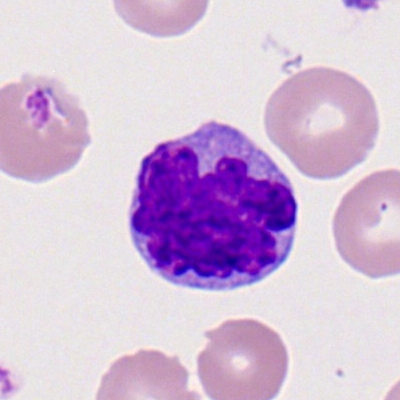

A monocyte on a peripheral blood smear.